40× objective, oil immersion. Bone marrow aspirate smear
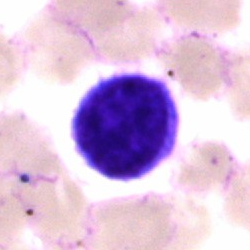

Morphological class — lymphocyte.